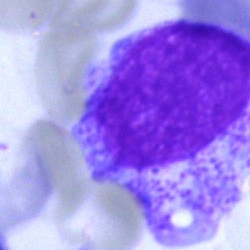 Bone marrow smear showing a myelocyte.